Bone marrow aspirate smear.
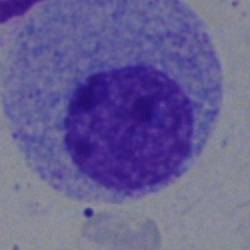
Impression — myelocyte.